Bone marrow smear.
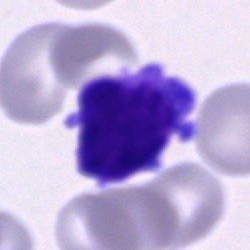
Q: Which cell type is shown here?
A: It is a blast.